Bone marrow aspirate smear.
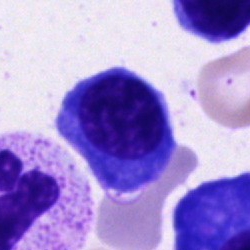

Cell: normoblast.